Cropped around one cell · bone marrow aspirate smear · 40× objective, oil immersion.
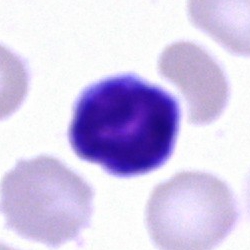 The cell is lymphocyte.